Bone marrow smear: 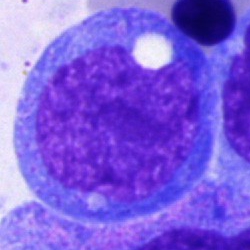Cell type: blast.